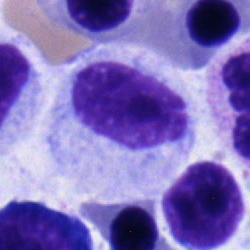A myelocyte.